Bone marrow smear.
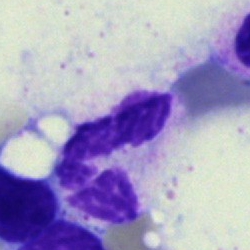 The classification is polymorphonuclear neutrophil.